Bone marrow smear; 40× objective, oil immersion: 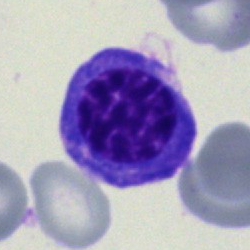

Q: Which cell type is shown here?
A: Erythroblast.